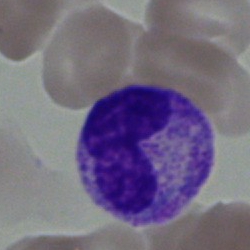

The cell type is band-form neutrophil.